250×250 px. Bone marrow aspirate smear — 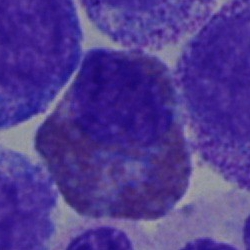

Q: What cell is this?
A: It is an eosinophil.